Bone marrow aspirate smear; MGG-stained
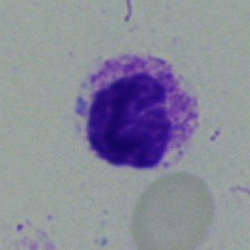Q: Identify the cell.
A: This is a polymorphonuclear neutrophil.